Bone marrow smear — 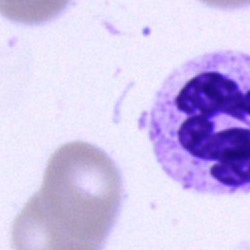

Morphology — segmented neutrophil.